Bone marrow aspirate smear.
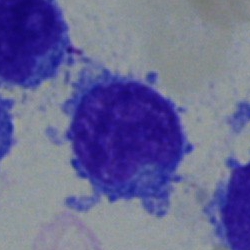Lymphocyte.